Bone marrow smear — 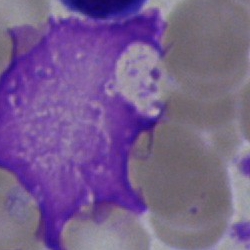 An artefact.